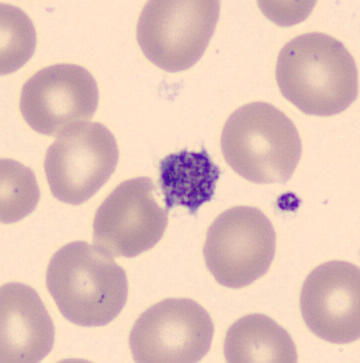
Platelet.